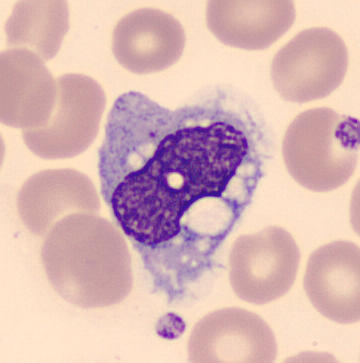 Cell at the center identified as a monocyte. Acquisition: CellaVision DM96 digital cell image · MGG stain · peripheral blood smear.